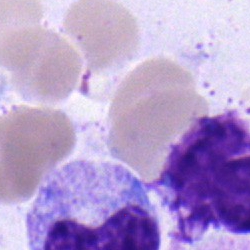 Specimen: bone marrow smear.
Classification: metamyelocyte.